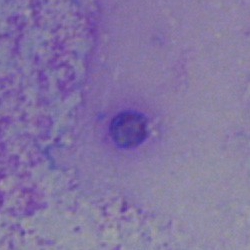Morphology — artefact.